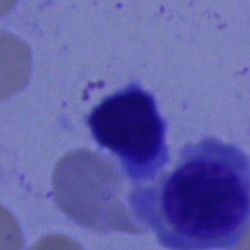 Lymphocyte.